40× oil immersion · bone marrow aspirate smear: 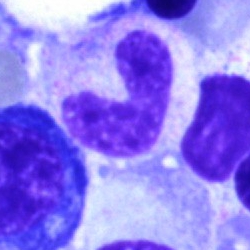
Showing a stab cell.